Bone marrow aspirate smear.
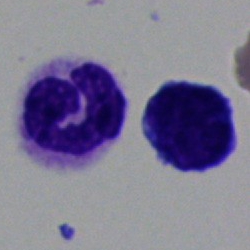Cell — segmented neutrophil.